Single-cell crop · bone marrow aspirate smear.
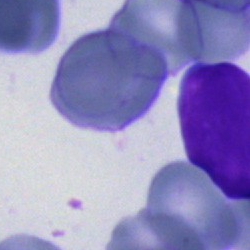
This is an artefact.